Bone marrow aspirate smear
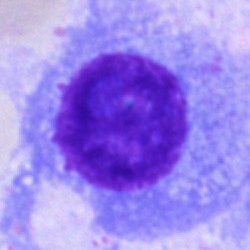Morphology → plasma cell.